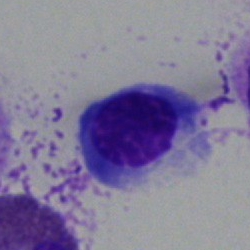
Q: What type of cell is this?
A: This is a normoblast.